40× objective, oil immersion · bone marrow aspirate smear · cropped around one cell:
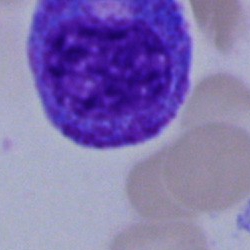
Unidentifiable cell.